Bone marrow aspirate smear:
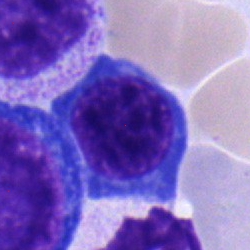Cell type — nucleated red blood cell.